MGG-stained; bone marrow smear
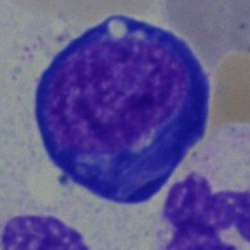
Cell at the center identified as a pronormoblast.